Pappenheim-stained · bone marrow smear.
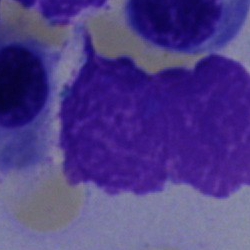 Q: What is shown here?
A: An artifact.